Brightfield, 40× oil-immersion objective · bone marrow aspirate smear · 250×250 px: 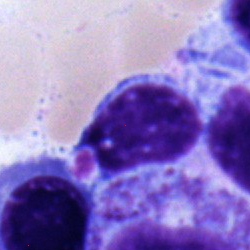
Specimen: bone marrow aspirate smear.
Cell: lymphocyte.
Lineage: lymphoid.